Field centered on one cell · bone marrow smear:
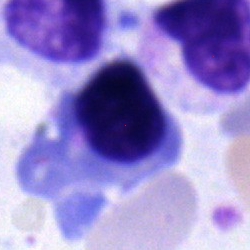
Q: What is the morphological classification of this cell?
A: It is a normoblast.